Bone marrow smear
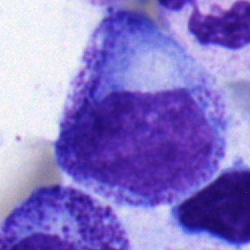 The morphological class is promyelocyte.